Bone marrow smear. Brightfield, 40× oil-immersion objective. May-Grünwald-Giemsa stain.
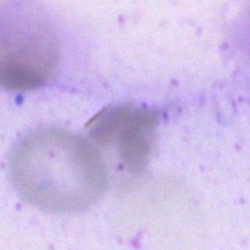Impression — artifact.